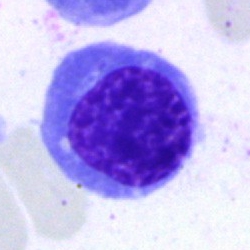
The cell shown is a normoblast.